Bone marrow smear:
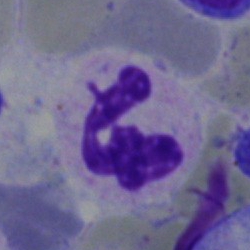Q: What type of cell is this?
A: This is a polymorphonuclear neutrophil.